Bone marrow smear
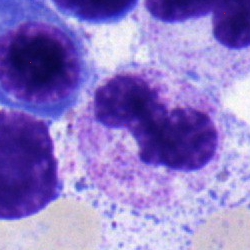 Q: What type of cell is this?
A: A band neutrophil.